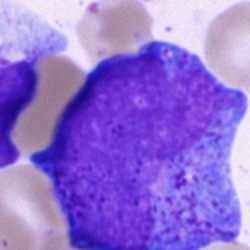

Specimen: bone marrow smear.
Classification: progranulocyte.